Bone marrow aspirate smear · field centered on one cell — 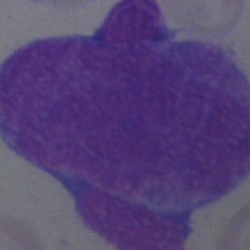{"cell_type": "artefact"}